40× objective, oil immersion. Pappenheim-stained. Bone marrow smear: 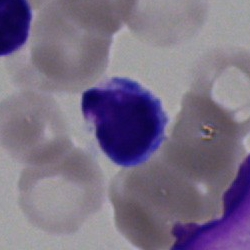 This is a lymphocyte.